Bone marrow smear: 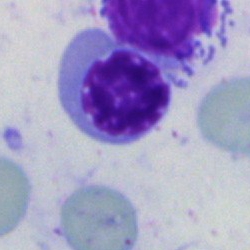
Morphology consistent with a nucleated red cell.